Bone marrow smear · single-cell crop — 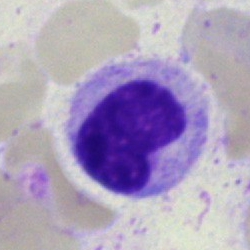 Cell at the center identified as a metamyelocyte.